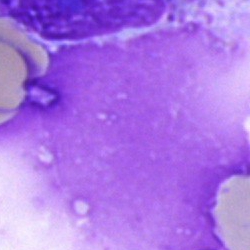
Impression → artefact.